Bone marrow smear · single-cell crop
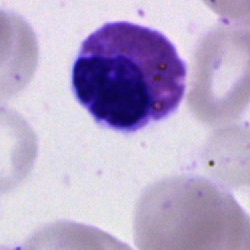
{"cell_type": "eosinophil", "lineage": "myeloid"}